Brightfield microscopy, 40× oil immersion · bone marrow smear: 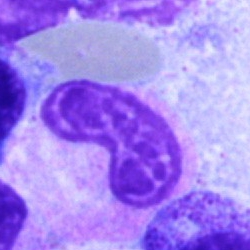Cell at the center identified as a band neutrophil.